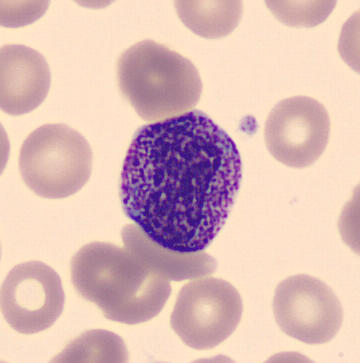 Image: Imaged on a CellaVision DM96 analyser; peripheral blood smear. Morphology → myelocyte.